Bone marrow aspirate smear: 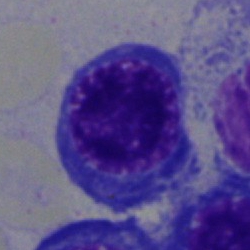

Cell at the center identified as an erythroblast.